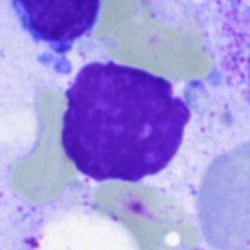 {"cell_type": "artifact"}